Bone marrow aspirate smear
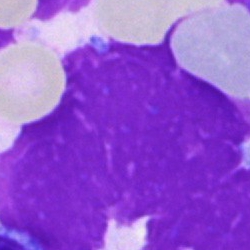 The cell shown is an artefact.